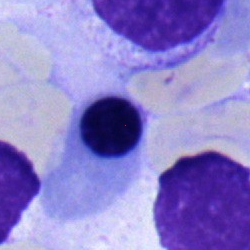Q: What is the morphological classification of this cell?
A: Nucleated red cell.